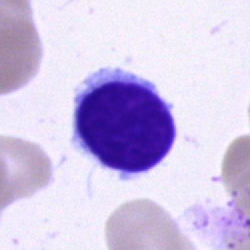 Impression → lymphocyte.